Bone marrow aspirate smear:
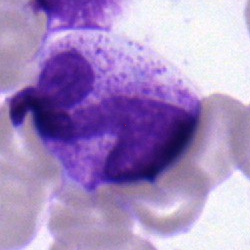

Q: Identify the cell.
A: Segmented neutrophil.